Peripheral blood smear. 400×400. Romanowsky stain: 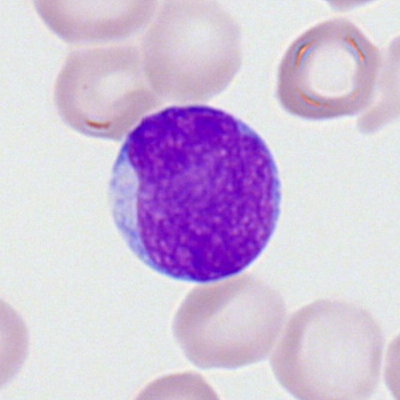
The classification is myeloid blast.